Bone marrow aspirate smear.
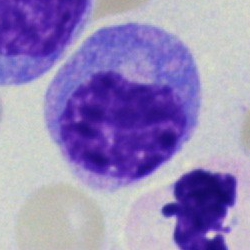Morphology consistent with a myelocyte.